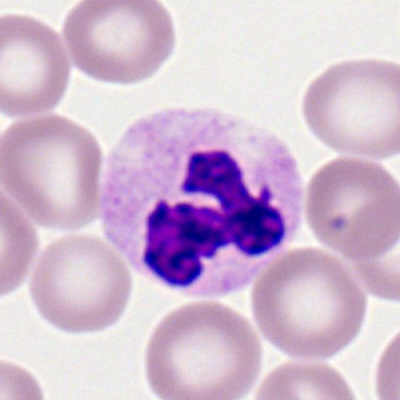

Impression → neutrophil (segmented).